40× objective, oil immersion. Bone marrow aspirate smear. May-Grünwald-Giemsa/Pappenheim stain: 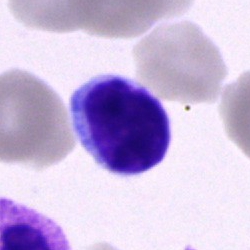

Impression — lymphocyte.